Bone marrow aspirate smear — 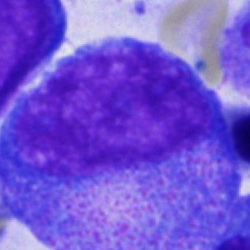
Classification: progranulocyte.